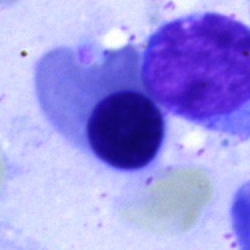

Bone marrow smear showing a nucleated red blood cell.